Brightfield, 40× oil-immersion objective · May-Grünwald-Giemsa/Pappenheim stain · bone marrow smear — 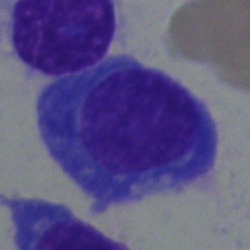
Classification: plasmacyte.